MGG-stained. Bone marrow smear.
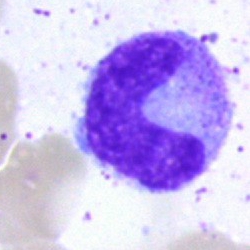
Q: What cell is this?
A: Stab cell.